Bone marrow aspirate smear — 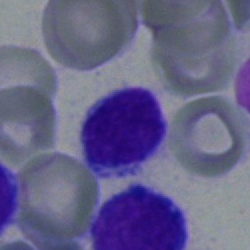 Showing a lymphocyte.